Bone marrow aspirate smear.
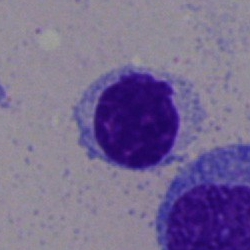 Classification = lymphocyte.